Bone marrow aspirate smear · brightfield microscopy, 40× oil immersion · 250×250 px:
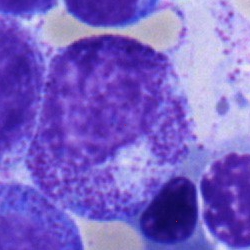
Cell at the center identified as a myelocyte.